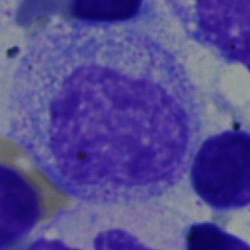Q: What cell is this?
A: It is a myelocyte.